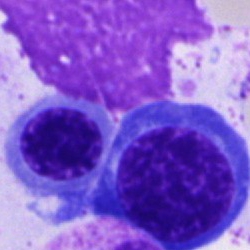

Q: What is shown here?
A: It is a normoblast.